Bone marrow aspirate smear:
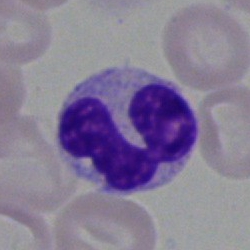Q: Identify the cell.
A: This is a neutrophil (segmented).